Bone marrow smear: 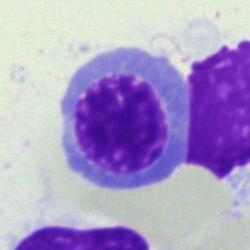

Cell type — nucleated red blood cell.